Bone marrow aspirate smear: 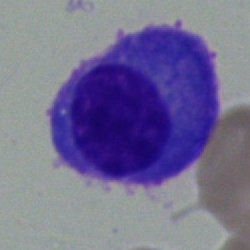 Q: Identify the cell.
A: This is a plasmacyte.